Bone marrow smear
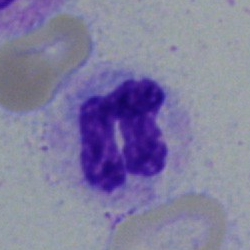

Cell type — polymorphonuclear neutrophil.